Bone marrow smear:
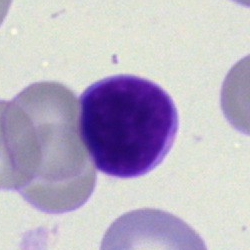 Q: Which cell type is shown here?
A: This is a lymphocyte.